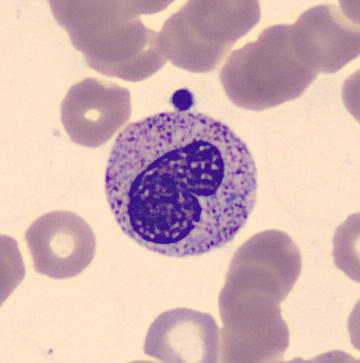 Morphology — metamyelocyte.